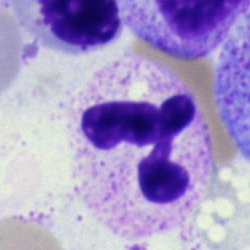
Q: What cell is this?
A: Polymorphonuclear neutrophil.